Brightfield, 40× oil-immersion objective. Bone marrow smear:
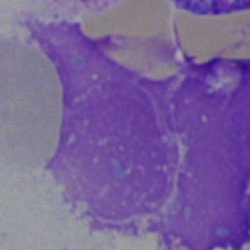
The cell type is artefact.